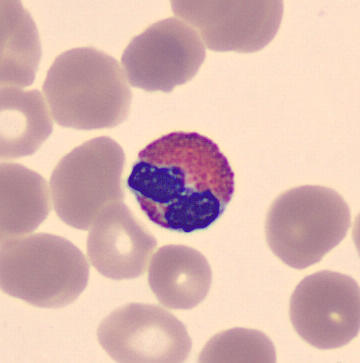

Preparation: Peripheral blood film. Cropped around one cell. May-Grünwald-Giemsa-stained.

Morphology — eosinophilic granulocyte.